Cropped around one cell · peripheral blood film: 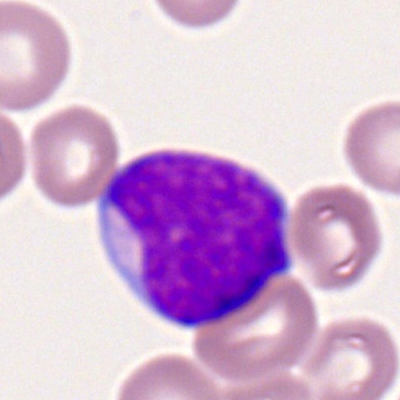

Q: Identify the cell.
A: It is a myeloid blast.